Bone marrow aspirate smear:
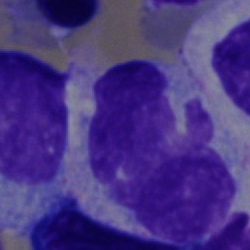
The morphological class is artefact.